Brightfield, 40× oil-immersion objective · bone marrow aspirate smear
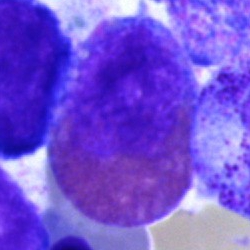
{"cell_type": "eosinophil"}